Brightfield microscopy, 40× oil immersion; bone marrow smear; 250 by 250 pixels.
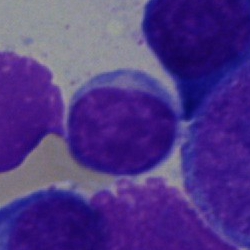
Classification — lymphocyte.